Bone marrow aspirate smear: 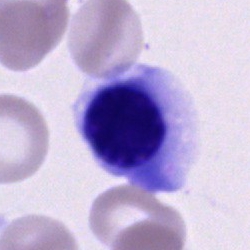Morphology → nucleated red blood cell.